Bone marrow aspirate smear.
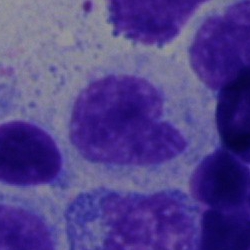{"cell_type": "band neutrophil"}